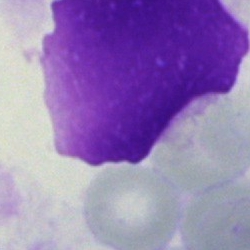

The morphological class is myelocyte.